Pappenheim-stained; bone marrow smear; brightfield, 40× oil-immersion objective
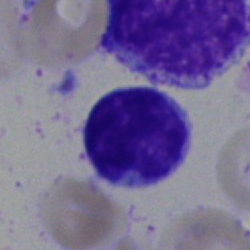 Classification = lymphocyte.